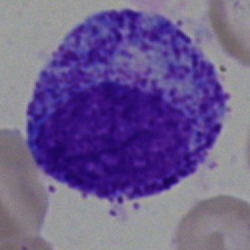
Cell = progranulocyte.